Peripheral blood film:
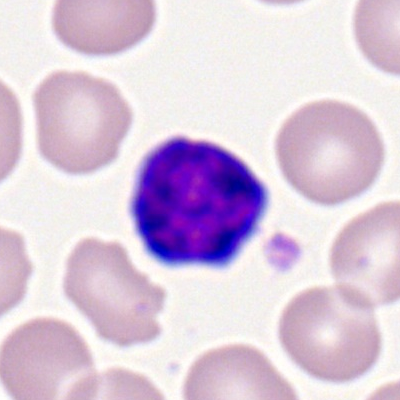
Morphology consistent with a lymphocyte.